Pappenheim-stained · bone marrow aspirate smear.
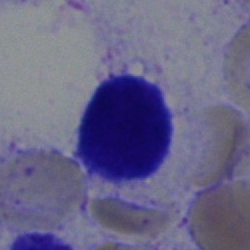
Specimen: bone marrow smear.
Cell: lymphocyte.
Lineage: lymphoid.